Field centered on one cell · bone marrow smear — 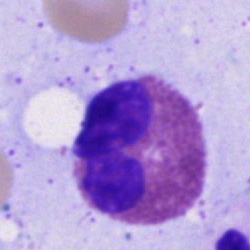Cell at the center identified as an eosinophil.